Bone marrow smear.
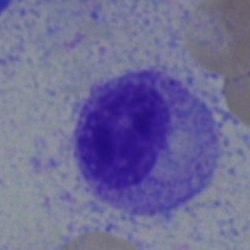Morphological class = myelocyte.